Peripheral blood film — 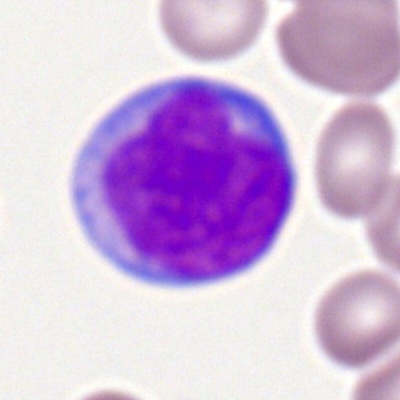 This is a monocyte.